Peripheral blood film. Image size 400×400 — 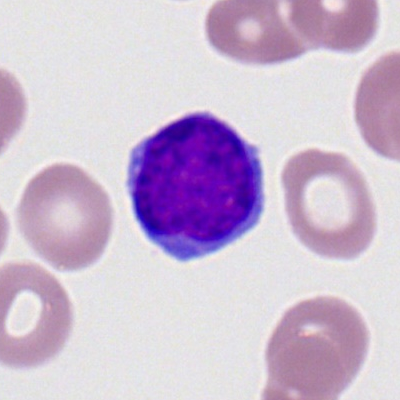Specimen: peripheral blood film.
Cell type: typical lymphocyte.